Bone marrow aspirate smear.
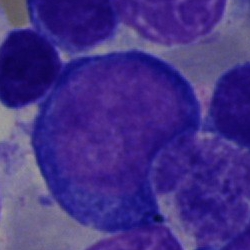
Morphology consistent with a proerythroblast.